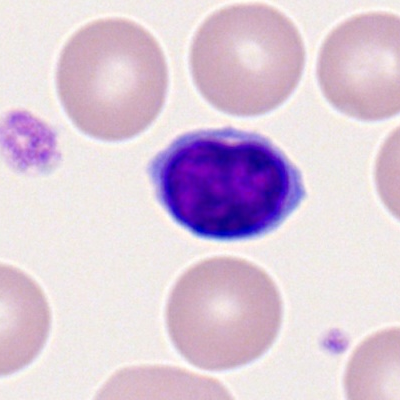

Peripheral blood film, cell at the center — lymphocyte.